Romanowsky stain · peripheral blood smear · field centered on one cell:
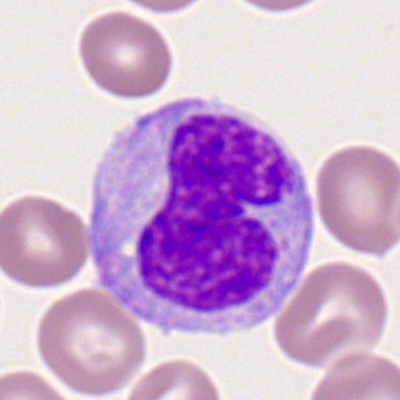Morphology consistent with a monocyte.